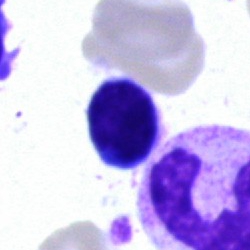 Bone marrow smear showing a lymphocyte.